Bone marrow aspirate smear.
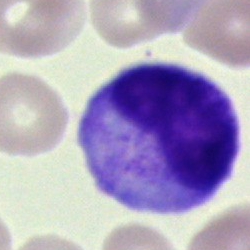Morphology consistent with a metamyelocyte.